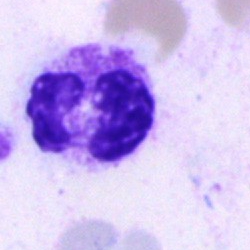

Cell at the center identified as a polymorphonuclear neutrophil.